Bone marrow smear: 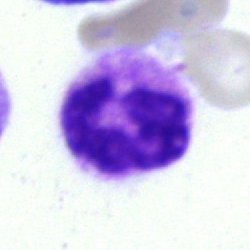Q: Which cell type is shown here?
A: This is a segmented neutrophil.